Bone marrow aspirate smear:
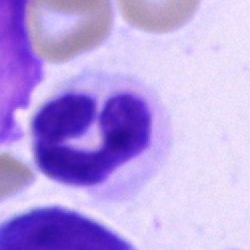 This is a neutrophil (segmented).